Bone marrow smear. 250 by 250 pixels. Single-cell crop:
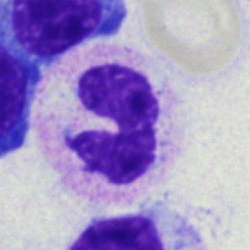 Classification: neutrophil (band).